May-Grünwald-Giemsa/Pappenheim stain. Bone marrow smear
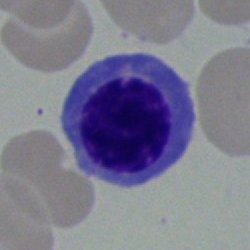 Cell type — nucleated red blood cell.